Bone marrow aspirate smear.
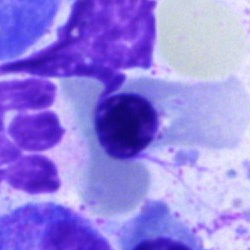 Cell type = normoblast.